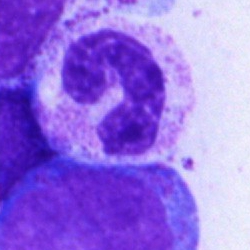 Cell = band-form neutrophil.